Bone marrow aspirate smear: 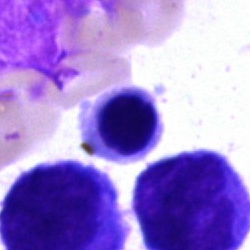Cell: nucleated red blood cell.